Bone marrow aspirate smear — 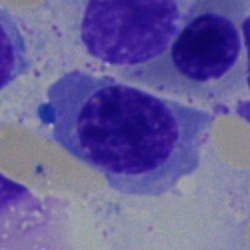Specimen: bone marrow smear.
Cell: nucleated red blood cell.
Lineage: erythroid.